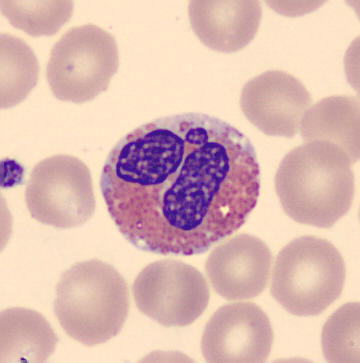 Image: Peripheral blood smear.

Morphology → eosinophil.